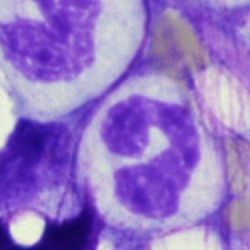
Bone marrow aspirate smear, cell at the center — polymorphonuclear neutrophil.